M8 digital microscope (Precipoint), 100× oil immersion; peripheral blood smear:
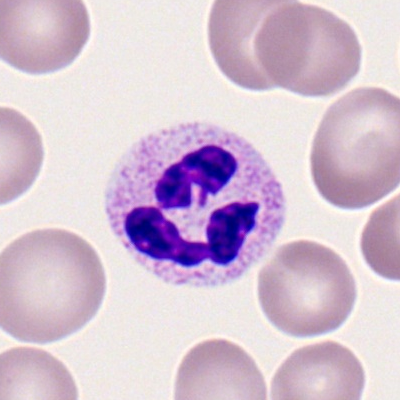 Classification — polymorphonuclear neutrophil.